Bone marrow aspirate smear:
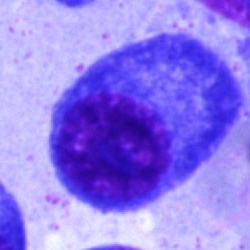
A plasmacyte.